Image size 250×250. Bone marrow aspirate smear.
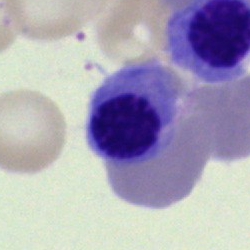

{"cell_type": "nucleated red blood cell", "lineage": "erythroid"}